Bone marrow smear · 40× oil immersion · image size 250×250 — 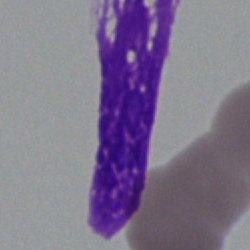Cell at the center identified as an artifact.